250×250 · bone marrow aspirate smear · Pappenheim-stained
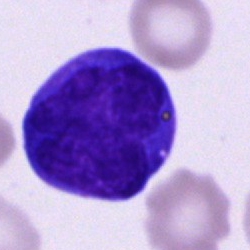Q: What is the morphological classification of this cell?
A: It is a monocyte.